Bone marrow smear
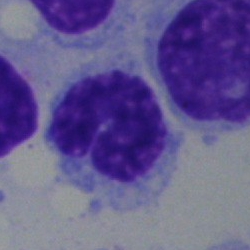 The cell shown is a monocyte.